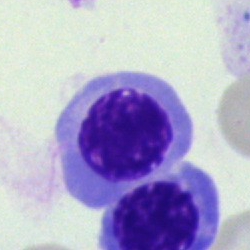 Specimen: bone marrow smear.
Cell type: nucleated red blood cell.
Lineage: erythroid.